May-Grünwald-Giemsa/Pappenheim stain. Bone marrow smear
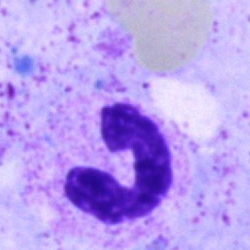
Cell: stab cell.